Peripheral blood smear:
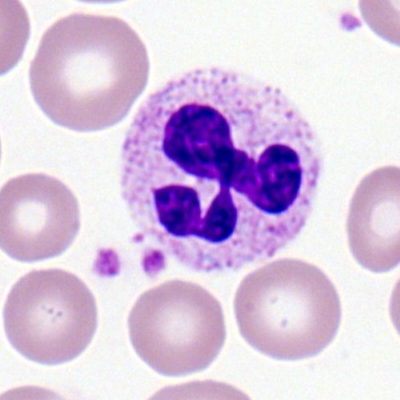

Q: What is the morphological classification of this cell?
A: A segmented neutrophil.